May-Grünwald-Giemsa stain · bone marrow aspirate smear — 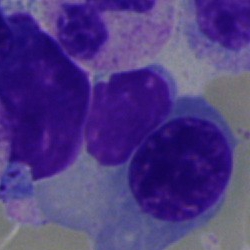Q: Identify the cell.
A: Erythroblast.